May-Grünwald-Giemsa/Pappenheim stain · bone marrow smear.
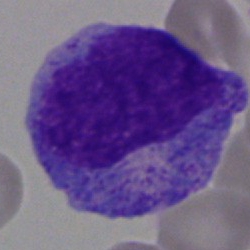
Showing a progranulocyte.